Bone marrow smear.
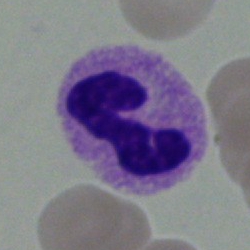

Classification — polymorphonuclear neutrophil.